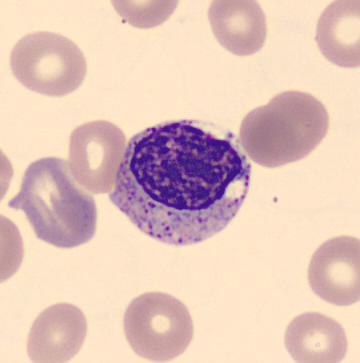

Q: Identify the cell.
A: It is a myelocyte.